Bone marrow aspirate smear: 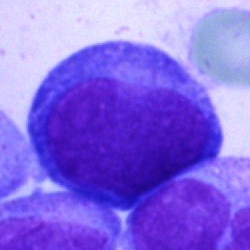Morphological class — blast.